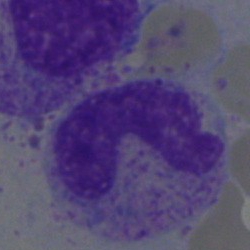The cell is band neutrophil.